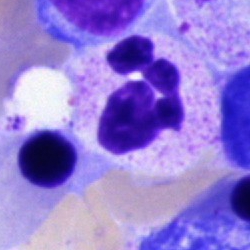
Cell: polymorphonuclear neutrophil.